MGG-stained · field centered on one cell · bone marrow aspirate smear — 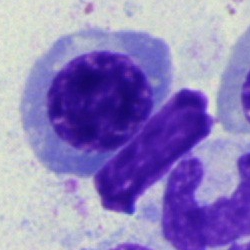{"cell_type": "normoblast", "lineage": "erythroid"}